MGG-stained. Bone marrow smear: 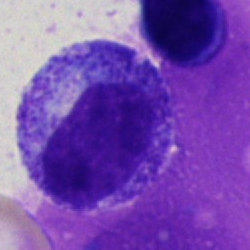 Q: What is the morphological classification of this cell?
A: It is a myelocyte.